Bone marrow smear. 40× objective, oil immersion:
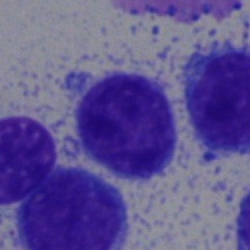 Cell at the center identified as a lymphocyte.